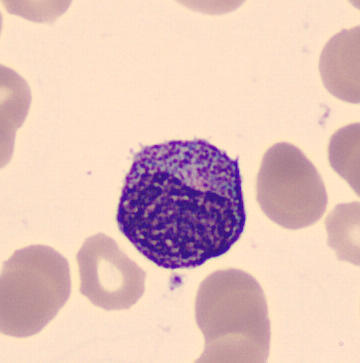Specimen: peripheral blood film.
Morphological class: progranulocyte.
Lineage: myeloid.